Bone marrow aspirate smear. 40× objective, oil immersion.
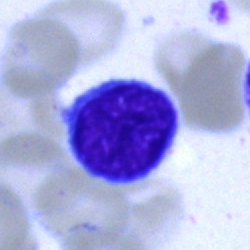 Showing a lymphocyte.